Bone marrow aspirate smear · 250×250 px
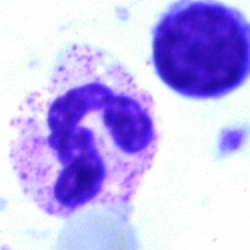Cell type — segmented neutrophil.